Image size 250×250. Bone marrow aspirate smear — 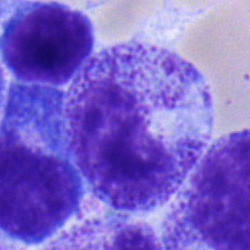
Q: What cell is this?
A: It is a metamyelocyte.